Peripheral blood film · 100× objective, oil immersion
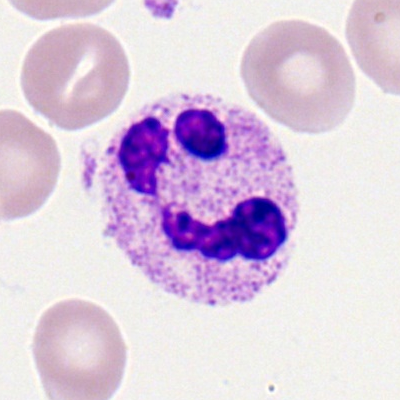Morphological class: segmented neutrophil.